Bone marrow smear — 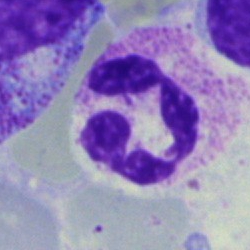
Morphology consistent with a neutrophil (segmented).